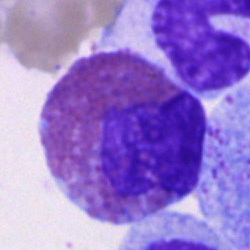
Morphology → eosinophil.